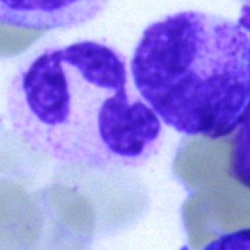 Q: What is the morphological classification of this cell?
A: This is a segmented neutrophil.